Bone marrow smear.
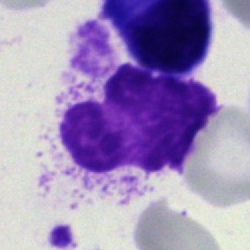An artifact.